May-Grünwald-Giemsa stain · bone marrow smear:
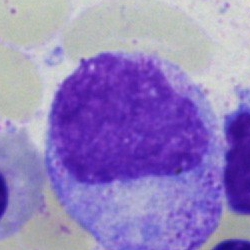
Classification — promyelocyte.